May-Grünwald-Giemsa/Pappenheim stain; bone marrow smear
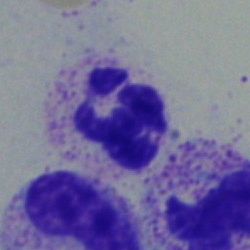
Morphology consistent with a neutrophil (segmented).